Bone marrow aspirate smear.
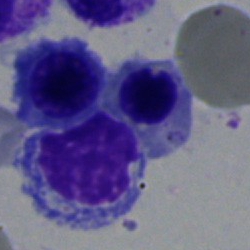

Classification = nucleated red cell.